Bone marrow smear · field centered on one cell.
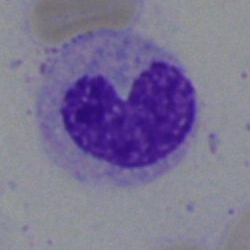
Impression → band-form neutrophil.